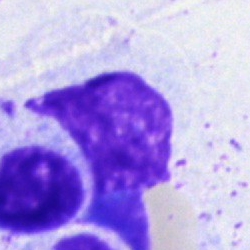 The cell type is artifact.